Bone marrow smear
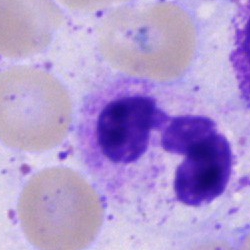Specimen: bone marrow aspirate smear.
Cell: neutrophil (segmented).